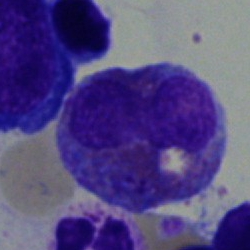
Single-cell crop from a bone marrow smear: eosinophil.